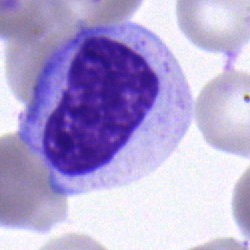Morphology — metamyelocyte.